Bone marrow smear — 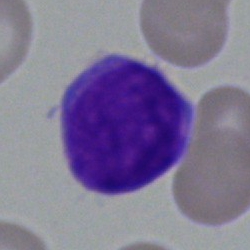Morphology → blast.